Cell of interest centered in the field. Bone marrow aspirate smear: 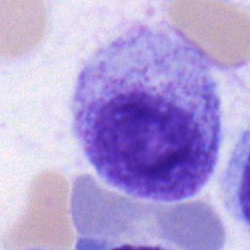

Specimen: bone marrow aspirate smear.
Cell type: myelocyte.